Brightfield, 40× oil-immersion objective · May-Grünwald-Giemsa stain · bone marrow smear — 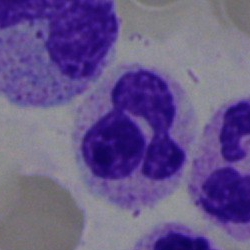 Classification: polymorphonuclear neutrophil.